Bone marrow aspirate smear. Single-cell crop — 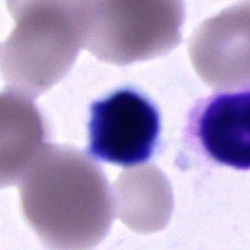

Showing an unidentifiable cell.